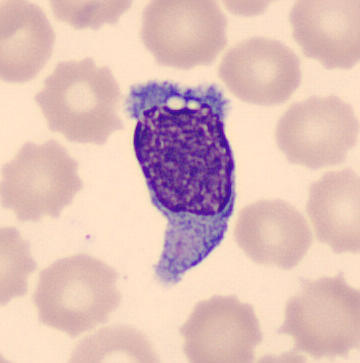This is a monocyte.